Cell of interest centered in the field · 40× objective, oil immersion · bone marrow smear
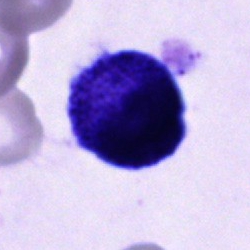 Cell = progranulocyte.